Bone marrow aspirate smear — 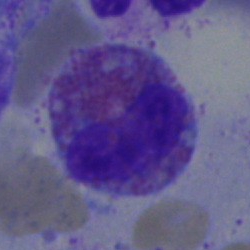 Eosinophilic granulocyte.